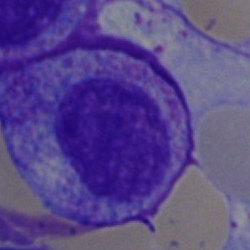 Classification = myelocyte.